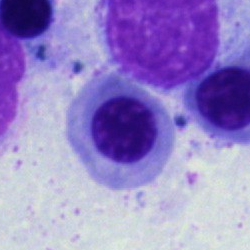 The cell type is nucleated red cell.